Bone marrow smear
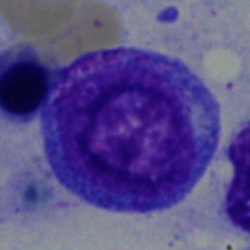Showing a promyelocyte.